40× oil immersion · bone marrow smear · May-Grünwald-Giemsa stain:
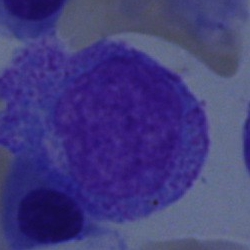

Specimen: bone marrow aspirate smear.
Morphological class: progranulocyte.
Lineage: myeloid.